Bone marrow smear: 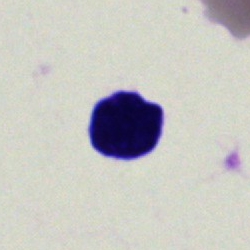Morphology consistent with an artefact.